40× oil immersion · bone marrow smear
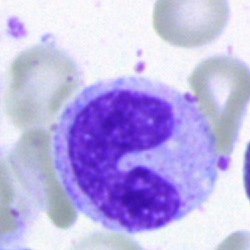

Q: What is shown here?
A: This is a stab cell.